Bone marrow smear — 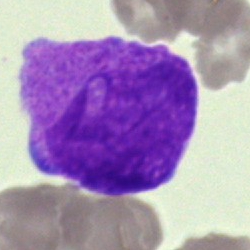 Specimen: bone marrow aspirate smear.
Cell: blast cell.